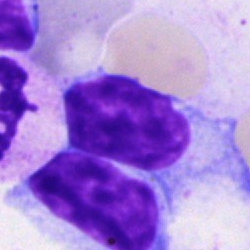

Cell type: lymphocyte.